Brightfield microscopy, 40× oil immersion · bone marrow aspirate smear — 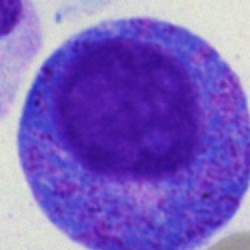 Morphology consistent with a promyelocyte.